Bone marrow smear. 40× objective, oil immersion — 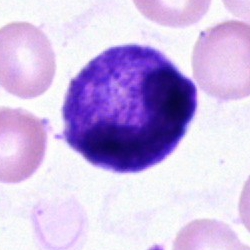Morphology consistent with a polymorphonuclear neutrophil.